Peripheral blood smear.
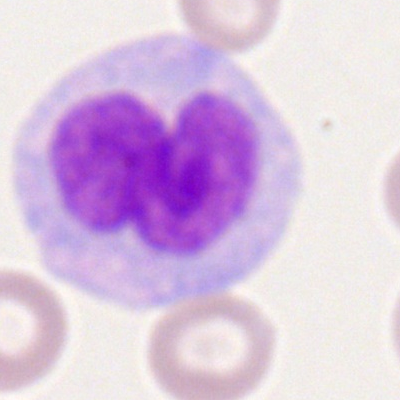 Impression — monocyte.